250×250 px. Bone marrow aspirate smear.
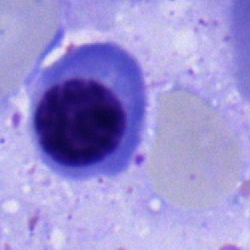
A nucleated red blood cell.